Peripheral blood smear · single-cell crop:
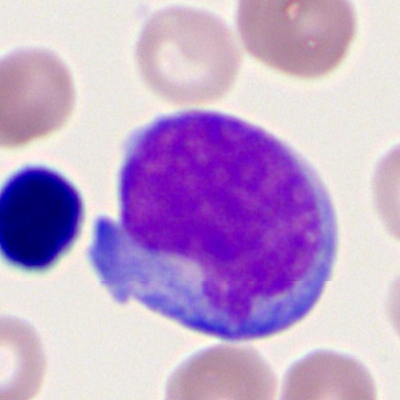Impression → myeloid blast.